MGG-stained · bone marrow smear: 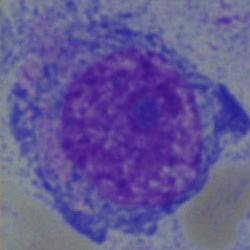The cell shown is a blast.